M8 digital microscope (Precipoint), 100× oil immersion. Peripheral blood film. Romanowsky-stained: 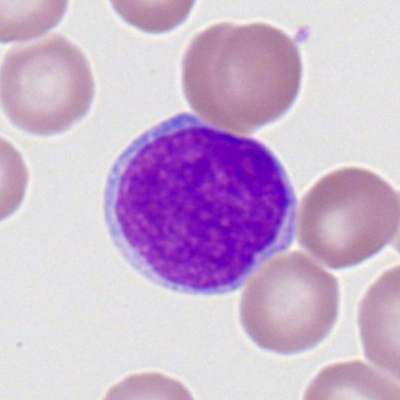

Q: What is the morphological classification of this cell?
A: It is a myeloid blast.